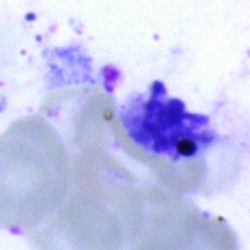

Cell at the center identified as an artefact.